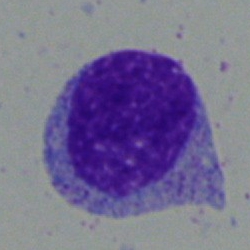
Specimen: bone marrow smear.
Classification: myelocyte.
Lineage: myeloid.